Bone marrow smear:
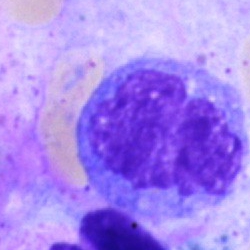

Specimen: bone marrow aspirate smear.
Classification: monocyte.
Lineage: myeloid.